Bone marrow smear; brightfield, 40× oil-immersion objective: 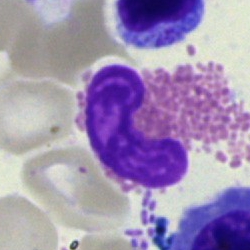

Eosinophilic granulocyte.